Bone marrow aspirate smear. Cropped around one cell. 40× oil immersion:
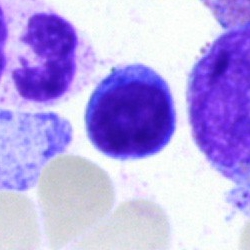Morphological class = lymphocyte.